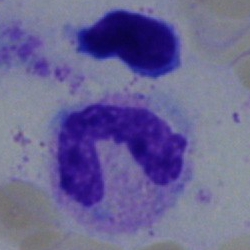A stab cell on a bone marrow smear.